Bone marrow smear: 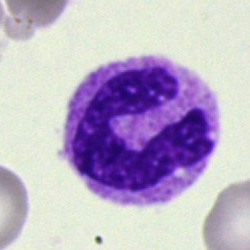
Q: Which cell type is shown here?
A: Polymorphonuclear neutrophil.